Bone marrow aspirate smear: 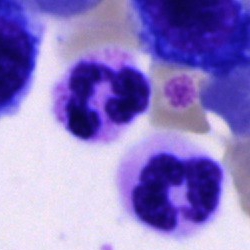 Showing a segmented neutrophil.